May-Grünwald-Giemsa/Pappenheim stain. Bone marrow smear:
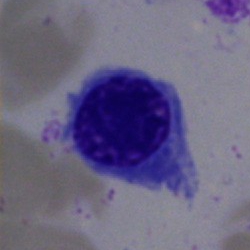This is a nucleated red cell.